Bone marrow aspirate smear: 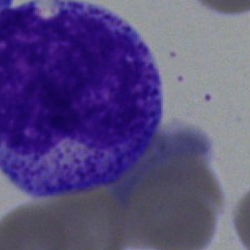Impression → progranulocyte.